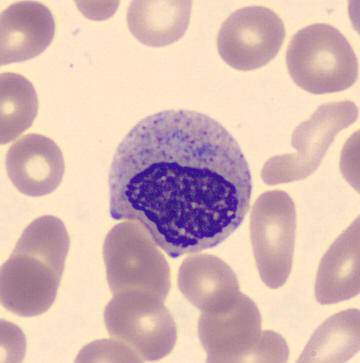
Morphology — myelocyte.
Preparation: Peripheral blood smear.